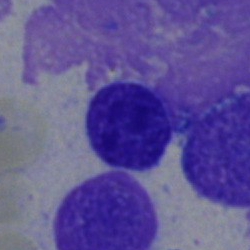
Impression → lymphocyte.